Bone marrow smear · 40× oil immersion
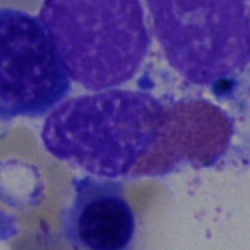

Impression → eosinophilic granulocyte.